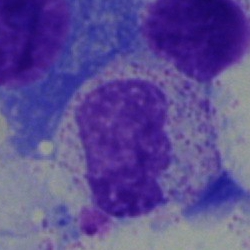

Specimen: bone marrow aspirate smear.
Classification: metamyelocyte.